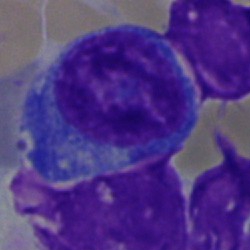
A plasma cell on a bone marrow smear.